Bone marrow aspirate smear: 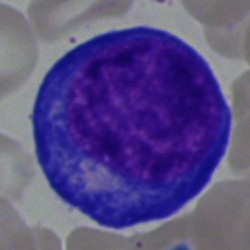 {"cell_type": "pronormoblast", "lineage": "erythroid"}